250 by 250 pixels; bone marrow smear.
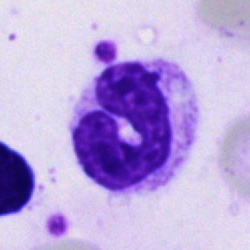Q: What is shown here?
A: Polymorphonuclear neutrophil.